Bone marrow smear:
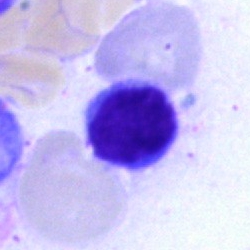

This is a lymphocyte.